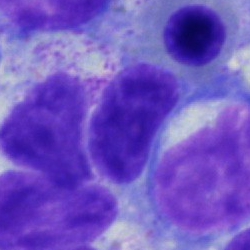
Q: Identify the cell.
A: This is a lymphocyte.